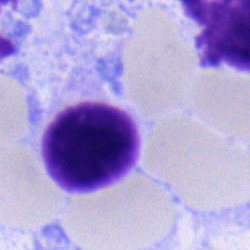 Specimen: bone marrow smear.
Classification: lymphocyte.
Lineage: lymphoid.